Bone marrow smear: 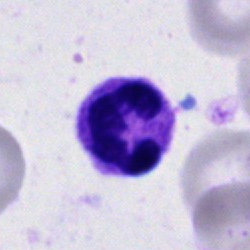
Cell type — polymorphonuclear neutrophil.